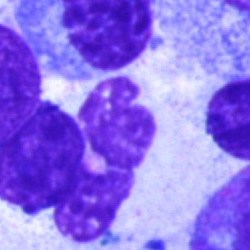 An artifact.